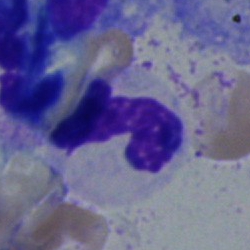 A segmented neutrophil.